Brightfield, 100× oil-immersion objective. Peripheral blood smear. 400×400.
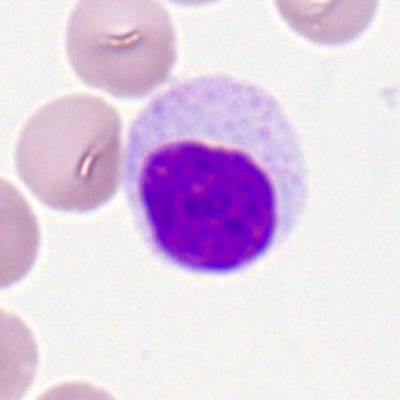 Morphology consistent with a lymphocyte.